Bone marrow aspirate smear. Cropped around one cell.
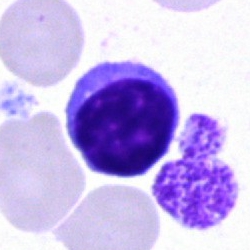Showing a lymphocyte.